Bone marrow aspirate smear
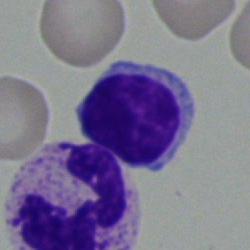 The cell shown is a lymphocyte.